Peripheral blood smear; image size 400×400 — 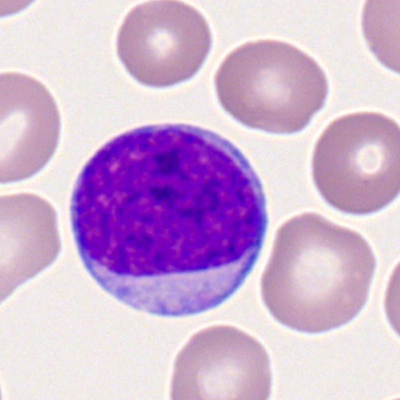

Morphology — myeloid blast.